Bone marrow aspirate smear — 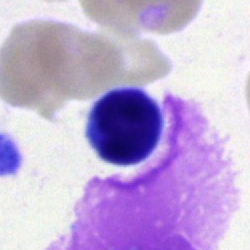Impression — lymphocyte.